Bone marrow smear: 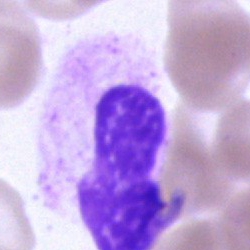
Cell type — unidentifiable cell.